Field centered on one cell · bone marrow aspirate smear: 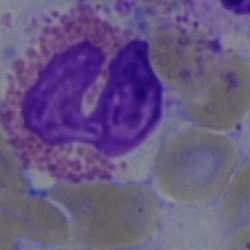Q: Which cell type is shown here?
A: This is an eosinophilic granulocyte.